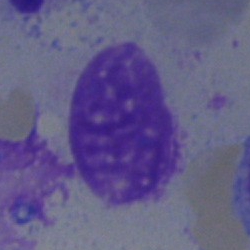 Bone marrow aspirate smear, cell at the center — artefact.